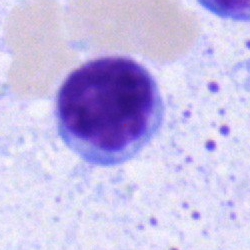Showing a lymphocyte.